Bone marrow aspirate smear:
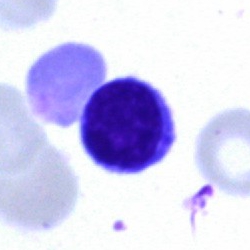

This is a lymphocyte.